Bone marrow smear; 250 by 250 pixels; Pappenheim-stained: 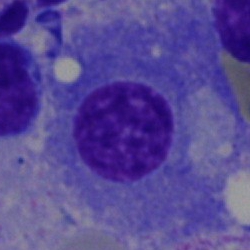

Showing a plasma cell.